Pappenheim-stained · bone marrow aspirate smear · cell of interest centered in the field:
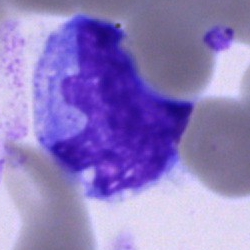Cell: monocyte.